Brightfield microscopy, 40× oil immersion; bone marrow aspirate smear; image size 250×250:
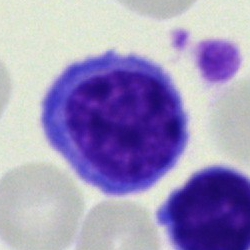 Cell type: lymphocyte.